Peripheral blood film
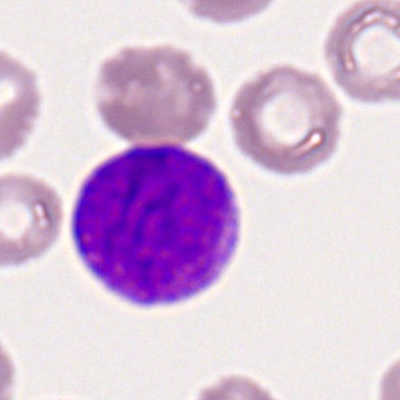 Showing a myeloblast.